Bone marrow smear; single-cell crop; May-Grünwald-Giemsa/Pappenheim stain
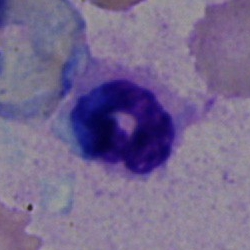 Q: What is the morphological classification of this cell?
A: It is a segmented neutrophil.